Bone marrow aspirate smear · field centered on one cell — 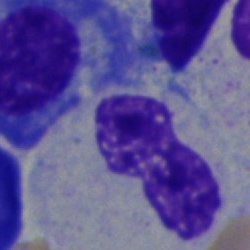

Q: Identify the cell.
A: It is a segmented neutrophil.